Bone marrow smear:
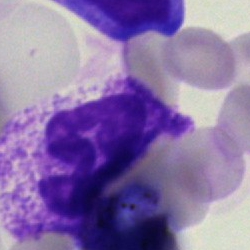 Morphology consistent with a neutrophil (segmented).